Single-cell crop. Bone marrow smear
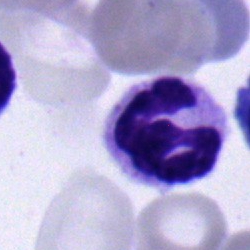

Neutrophil (segmented).